Bone marrow smear:
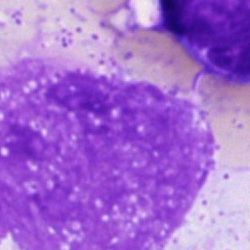

Cell at the center identified as an artifact.